Bone marrow smear:
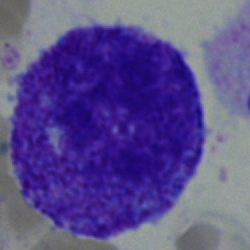
Morphological class = promyelocyte.